Pappenheim-stained. Bone marrow aspirate smear.
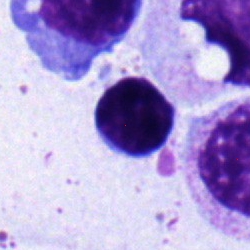

The cell shown is a lymphocyte.